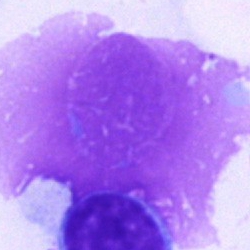

The morphological class is artefact.